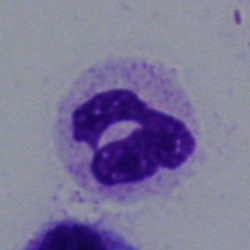 Q: What type of cell is this?
A: A neutrophil (segmented).